Peripheral blood film · 100× objective, oil immersion — 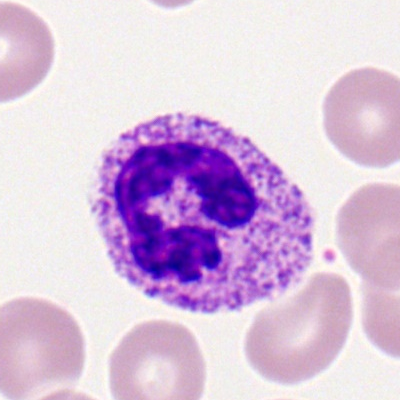

Morphology consistent with a polymorphonuclear neutrophil.